40× objective, oil immersion · bone marrow aspirate smear — 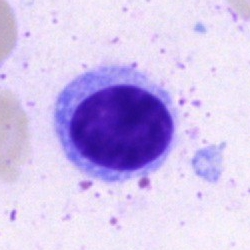

Q: Which cell type is shown here?
A: This is a lymphocyte.